Bone marrow smear
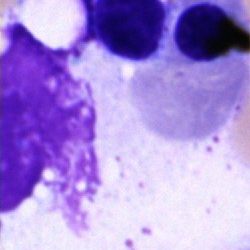

An artifact.